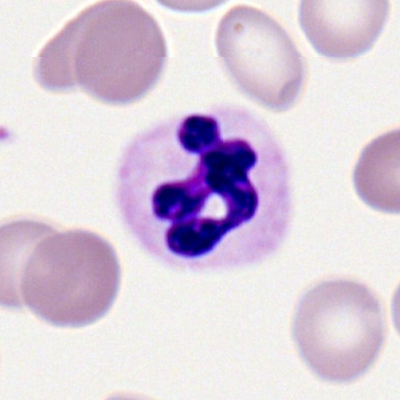 Morphology → segmented neutrophil.